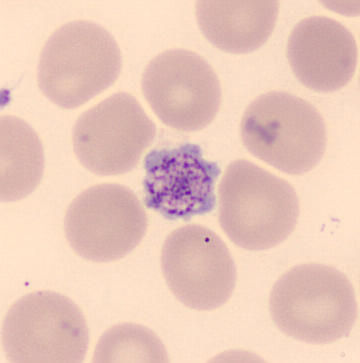Acquisition: May Grünwald-Giemsa stain · peripheral blood smear. A thrombocyte.